Bone marrow aspirate smear.
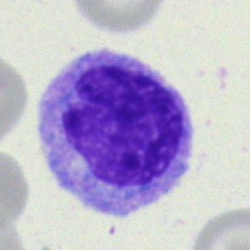 Q: What type of cell is this?
A: A monocyte.